Pappenheim-stained · bone marrow smear: 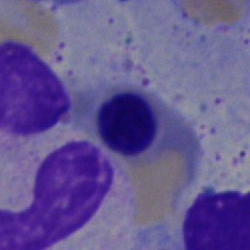 The morphological class is erythroblast.